Bone marrow aspirate smear. Pappenheim-stained. Cell of interest centered in the field:
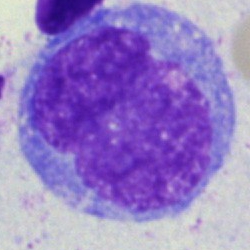
Morphology — monocyte.